100× oil immersion, 14.14 px/µm. Cropped around one cell. Peripheral blood smear.
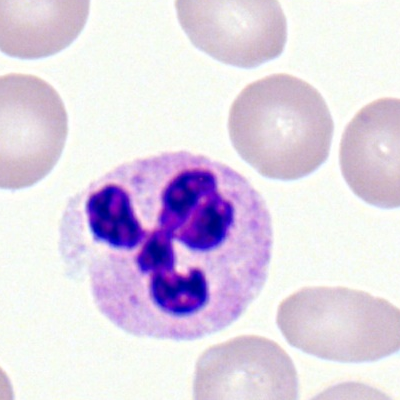 A polymorphonuclear neutrophil.